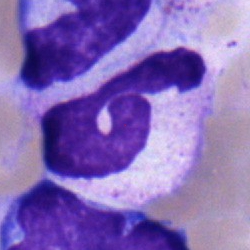
The morphological class is segmented neutrophil.